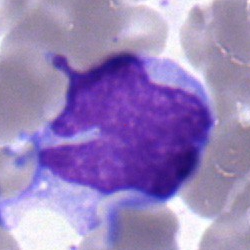

Specimen: bone marrow aspirate smear.
Morphological class: lymphocyte.
Lineage: lymphoid.